Bone marrow smear:
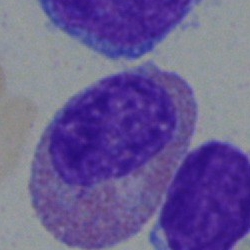{"cell_type": "eosinophil"}